40× oil immersion; single-cell crop; bone marrow smear — 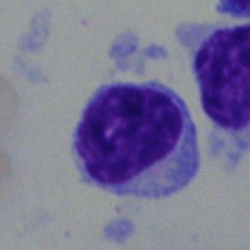
Cell at the center identified as a lymphocyte.